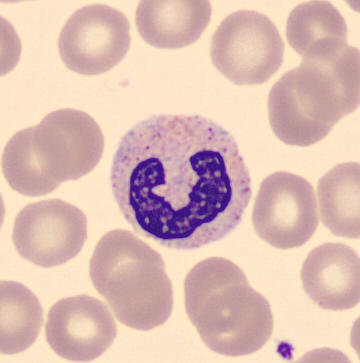Morphological class — stab cell.

Acquisition: Peripheral blood film. May Grünwald-Giemsa stain.